Image size 250×250. Bone marrow smear
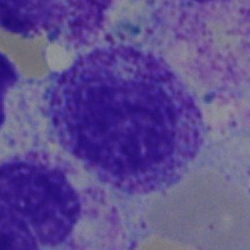
Myelocyte.